Bone marrow smear; MGG-stained — 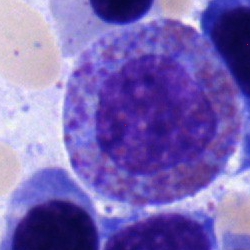
An eosinophil.